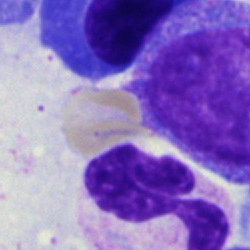
Cell — neutrophil (segmented).